Bone marrow aspirate smear — 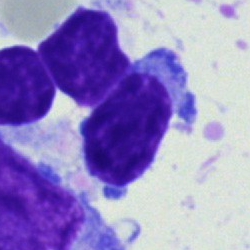
Cell type: lymphocyte.